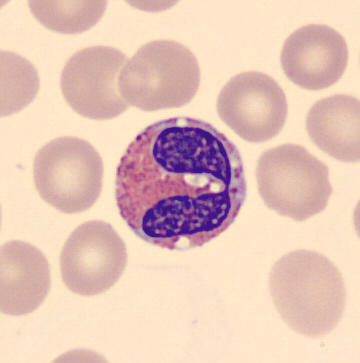
Acquisition: Cropped around one cell · peripheral blood film.

The cell shown is an eosinophilic granulocyte.